Bone marrow aspirate smear: 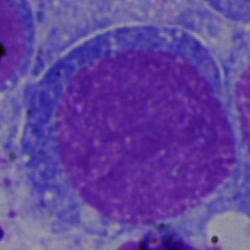 Cell at the center identified as a blast.